Single-cell crop. 40× objective, oil immersion. Bone marrow smear
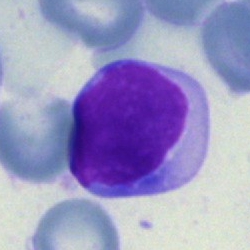{"cell_type": "lymphocyte", "lineage": "lymphoid"}